Cell of interest centered in the field; bone marrow aspirate smear: 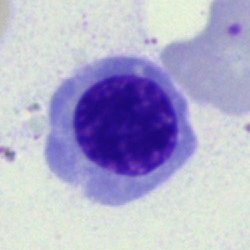

This is a normoblast.